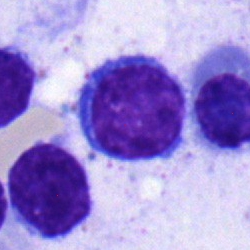Classification = lymphocyte.